May-Grünwald-Giemsa/Pappenheim stain; bone marrow smear.
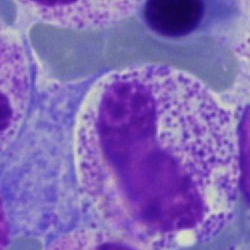
Q: What is the morphological classification of this cell?
A: It is a neutrophil (band).